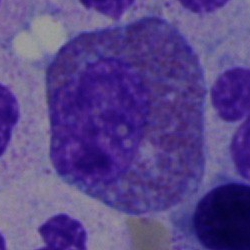

This is an eosinophilic granulocyte.